Bone marrow smear; brightfield microscopy, 40× oil immersion: 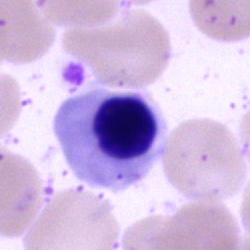
Morphology — nucleated red blood cell.